Bone marrow aspirate smear
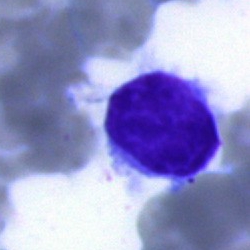

The classification is lymphocyte.